Field centered on one cell · bone marrow aspirate smear — 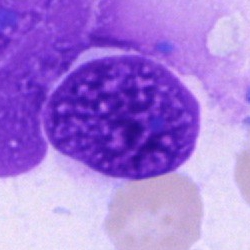{"cell_type": "artefact"}